May-Grünwald-Giemsa stain. 250 by 250 pixels. Bone marrow aspirate smear
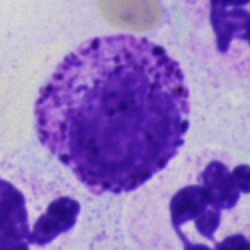Morphology consistent with a basophilic granulocyte.